40× objective, oil immersion; bone marrow aspirate smear; cell of interest centered in the field
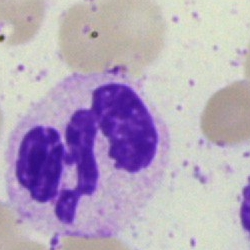Showing a segmented neutrophil.